400×400. Peripheral blood smear. 100× oil immersion, 14.14 px/µm:
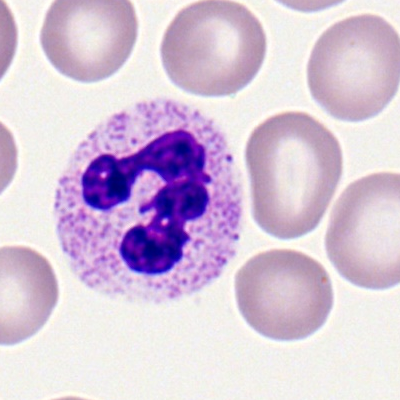{"cell_type": "neutrophil (segmented)"}